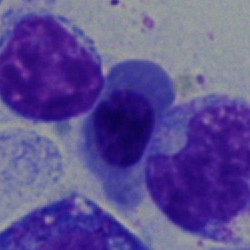Single-cell crop from a bone marrow smear: erythroblast.